Bone marrow smear.
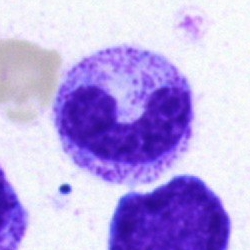 Classification = band-form neutrophil.